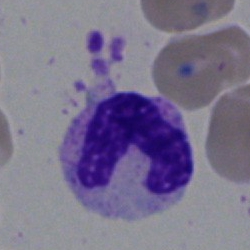
Specimen: bone marrow aspirate smear.
Morphological class: band neutrophil.